Bone marrow aspirate smear · brightfield, 40× oil-immersion objective · MGG-stained
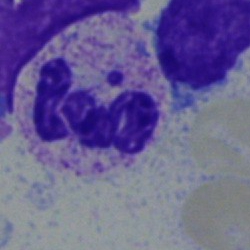This is a neutrophil (segmented).